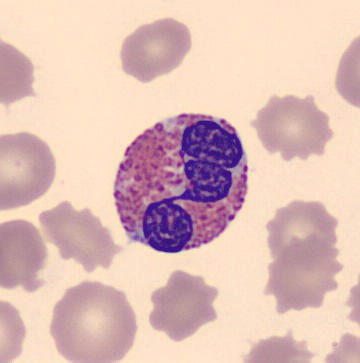 Cell type = eosinophil.